40× objective, oil immersion; bone marrow smear.
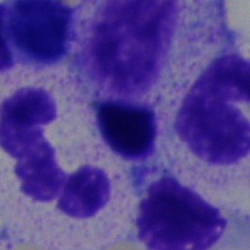
Cell at the center identified as a polymorphonuclear neutrophil.